Bone marrow aspirate smear. May-Grünwald-Giemsa/Pappenheim stain
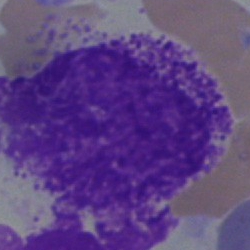

Q: What cell is this?
A: A myelocyte.